40× oil immersion · bone marrow aspirate smear:
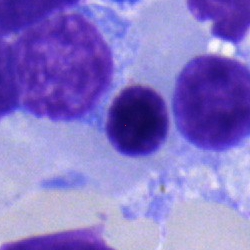
Cell at the center identified as a normoblast.